MGG-stained; bone marrow aspirate smear; single-cell crop:
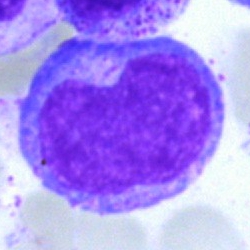Q: What is the morphological classification of this cell?
A: Monocyte.